Bone marrow smear
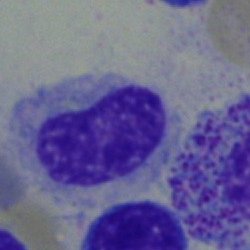 Classification — metamyelocyte.